Brightfield, 40× oil-immersion objective · bone marrow smear · field centered on one cell — 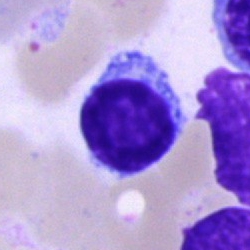Q: What cell is this?
A: This is a lymphocyte.